May-Grünwald-Giemsa stain · bone marrow aspirate smear
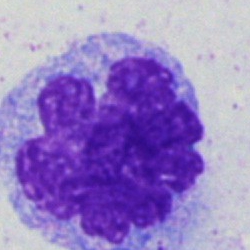Morphology → monocyte.